Peripheral blood smear: 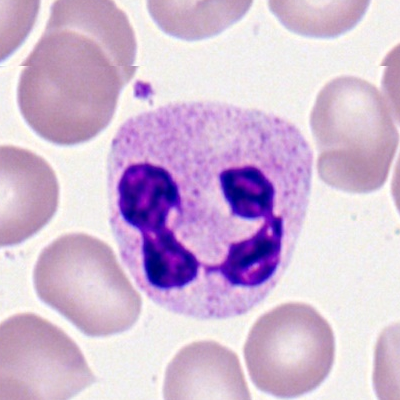 Morphological class: neutrophil (segmented).